250×250 · bone marrow smear
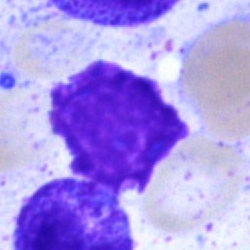 Showing an artifact.